Romanowsky stain; peripheral blood film
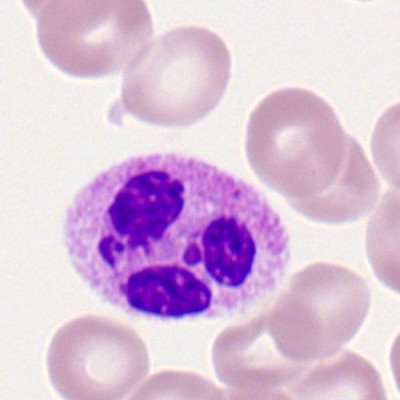Specimen: peripheral blood film.
Cell: neutrophil (segmented).
Lineage: myeloid.